Peripheral blood smear — 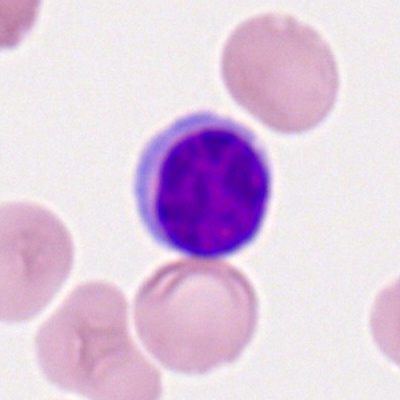Specimen: peripheral blood smear.
Cell type: lymphocyte.